Bone marrow smear; 250 by 250 pixels: 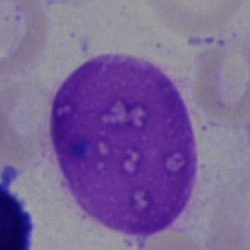Q: What is shown here?
A: An artifact.